Romanowsky-type stain; peripheral blood smear; cell of interest centered in the field.
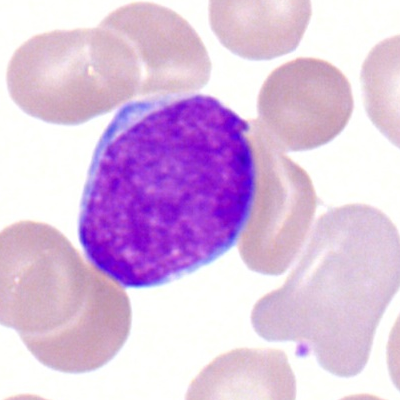Specimen: peripheral blood film.
Cell type: myeloblast.